Bone marrow smear
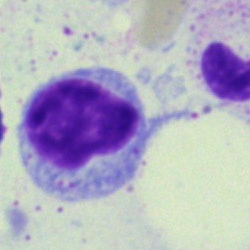 Showing a lymphocyte.